Bone marrow aspirate smear — 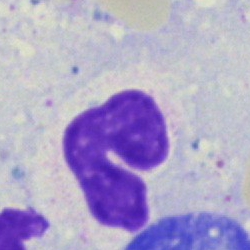Q: Identify the cell.
A: A stab cell.